Bone marrow smear.
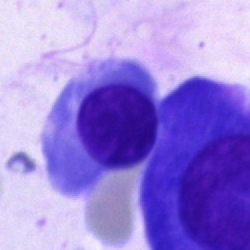Cell — erythroblast.